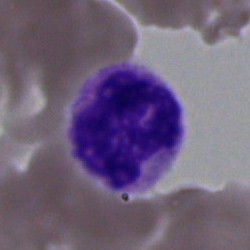{"cell_type": "polymorphonuclear neutrophil", "lineage": "myeloid"}